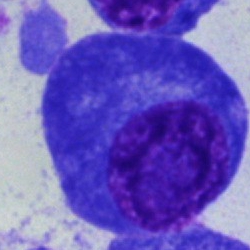

Cell type = plasma cell.